Bone marrow smear:
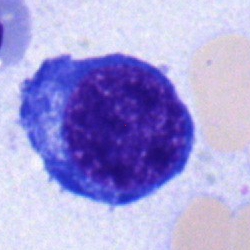Q: What cell is this?
A: This is a proerythroblast.